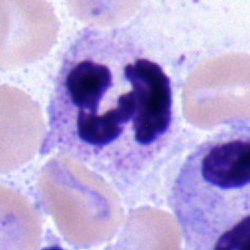Q: Which cell type is shown here?
A: Myelocyte.